Bone marrow aspirate smear:
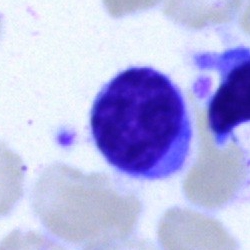Morphology consistent with a lymphocyte.